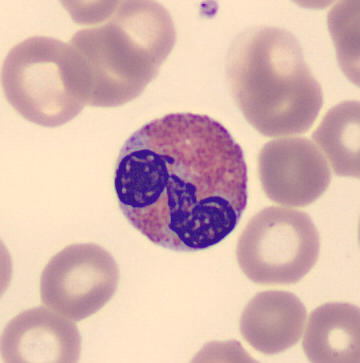Peripheral blood smear · MGG stain · cell of interest centered in the field. Morphological class = eosinophil.